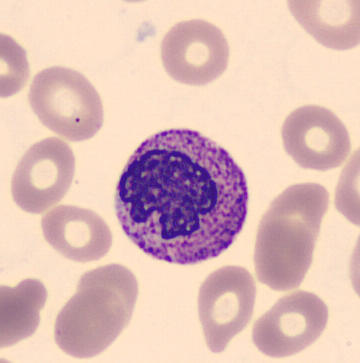 Peripheral blood smear.
Q: Identify the cell.
A: Metamyelocyte.